Bone marrow aspirate smear; brightfield microscopy, 40× oil immersion
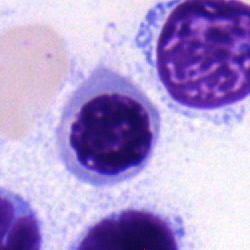Q: What is shown here?
A: Normoblast.